Bone marrow smear · May-Grünwald-Giemsa/Pappenheim stain
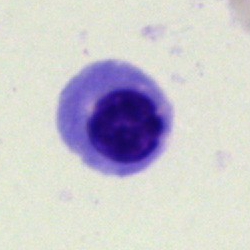 This is a nucleated red cell.